May-Grünwald-Giemsa/Pappenheim stain. Image size 250×250. Bone marrow aspirate smear:
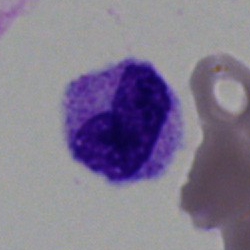
The cell is band neutrophil.